Bone marrow aspirate smear: 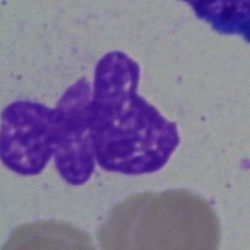
Q: What type of cell is this?
A: Segmented neutrophil.